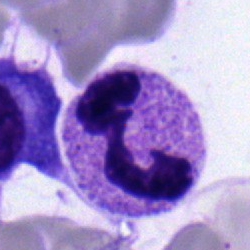 Q: What is the morphological classification of this cell?
A: It is a neutrophil (segmented).